Bone marrow aspirate smear: 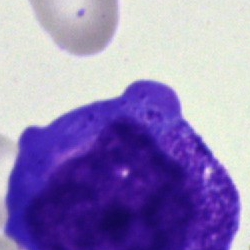

The cell shown is a promyelocyte.